Bone marrow smear. Image size 250×250. MGG-stained: 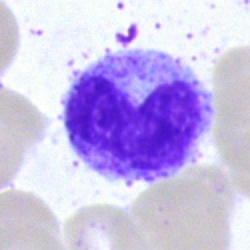Metamyelocyte.